Brightfield microscopy, 40× oil immersion · bone marrow smear: 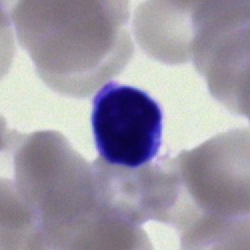 Specimen: bone marrow aspirate smear.
Cell type: lymphocyte.
Lineage: lymphoid.